Cell of interest centered in the field · bone marrow aspirate smear — 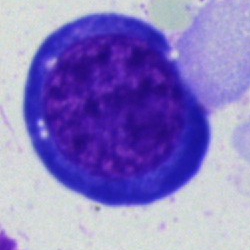{"cell_type": "normoblast", "lineage": "erythroid"}